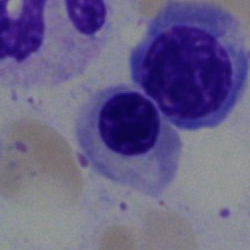Bone marrow smear showing a normoblast.